Bone marrow aspirate smear; brightfield, 40× oil-immersion objective; MGG-stained: 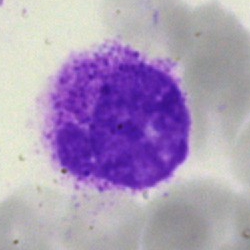
Showing a myelocyte.